Bone marrow smear — 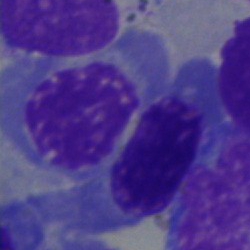Erythroblast.